Bone marrow aspirate smear. Cell of interest centered in the field.
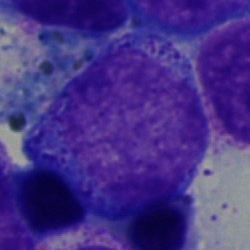

Morphological class — promyelocyte.